Peripheral blood smear — 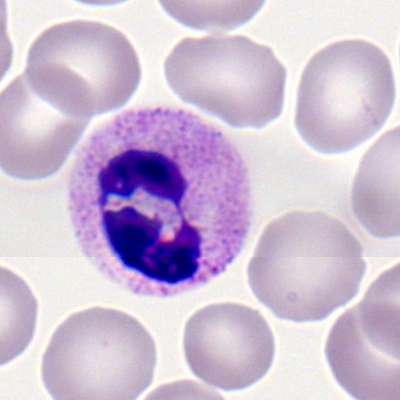
The cell shown is a segmented neutrophil.